May-Grünwald-Giemsa/Pappenheim stain · bone marrow smear — 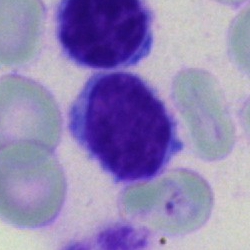
A lymphocyte.